Bone marrow smear: 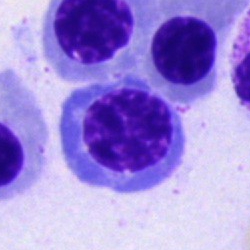 Q: What is shown here?
A: This is an erythroblast.